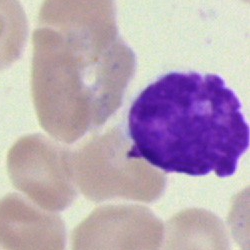Classification = artefact.